Peripheral blood film · MGG-stained · 360 by 363 pixels: 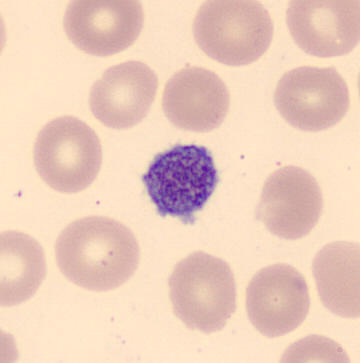
A platelet.